Bone marrow aspirate smear · MGG-stained · 40× oil immersion.
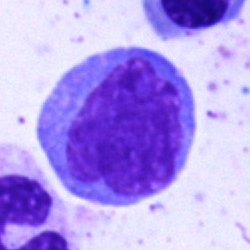 Classification: monocyte.